400 by 400 pixels. 100× objective, oil immersion. Peripheral blood smear.
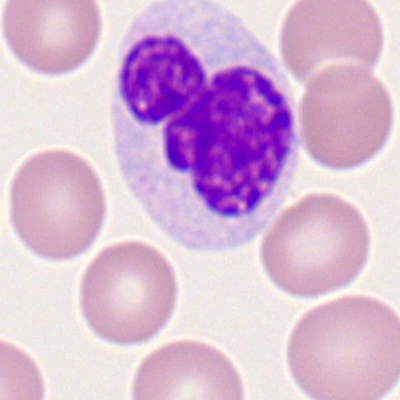
Specimen: peripheral blood film.
Cell type: neutrophil (segmented).
Lineage: myeloid.